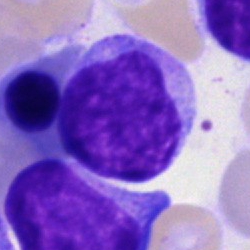
{"cell_type": "blast cell"}